Bone marrow aspirate smear:
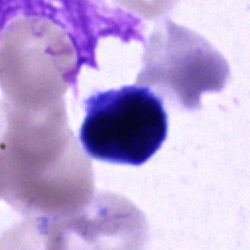
Cell type — unidentifiable cell.